Bone marrow smear.
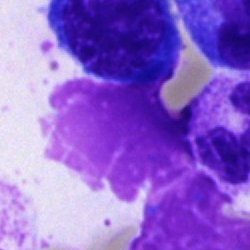

This is an artefact.